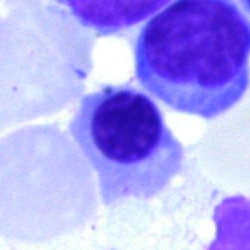

{"cell_type": "erythroblast"}